Bone marrow smear: 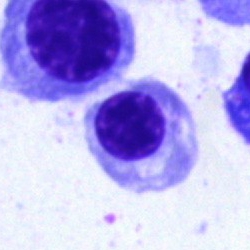

Morphological class = normoblast.